Bone marrow aspirate smear · May-Grünwald-Giemsa stain
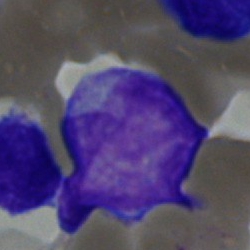

Cell — blast.